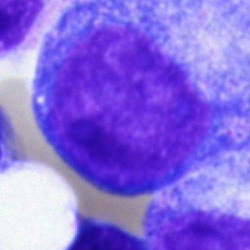
Q: What type of cell is this?
A: Promyelocyte.